Bone marrow aspirate smear: 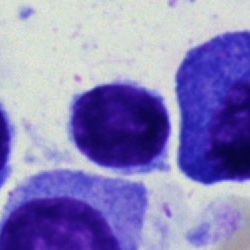

Morphology consistent with a lymphocyte.